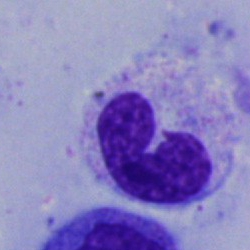Cell type — neutrophil (band).